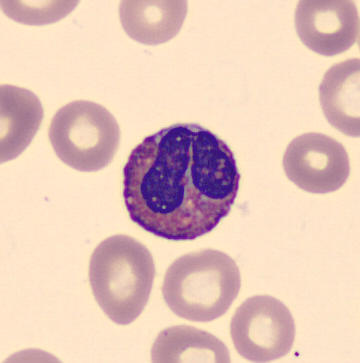

Cell — eosinophilic granulocyte.